Bone marrow aspirate smear · 250×250:
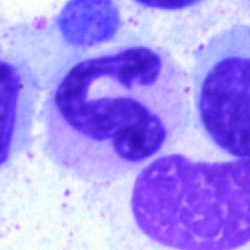

{"cell_type": "neutrophil (segmented)", "lineage": "myeloid"}